Image size 250×250 · bone marrow aspirate smear.
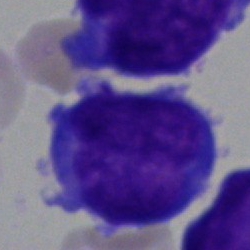
Blast.